Bone marrow aspirate smear:
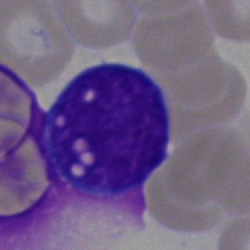
Cell type = blast.